Bone marrow smear: 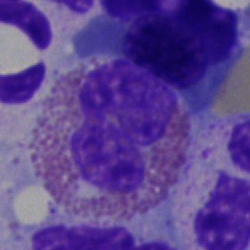
Morphology consistent with an eosinophilic granulocyte.